Bone marrow aspirate smear · 250 by 250 pixels · single-cell crop — 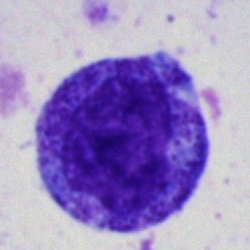
Q: Identify the cell.
A: This is a promyelocyte.